Bone marrow aspirate smear
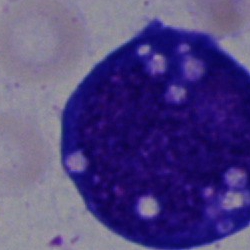
Classification — blast.